Bone marrow smear:
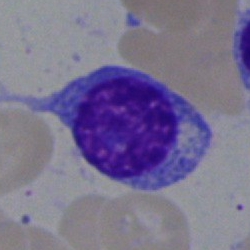 Cell type: plasma cell.